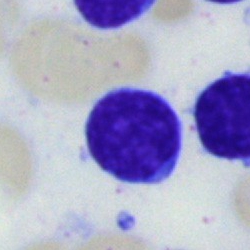
Cell = lymphocyte.